Bone marrow smear. MGG-stained: 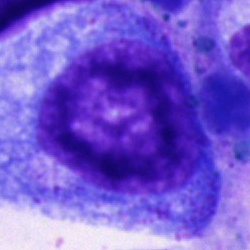Cell type = progranulocyte.